Bone marrow aspirate smear: 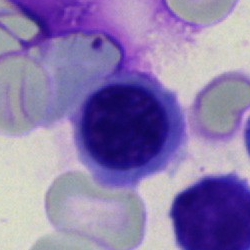

Nucleated red cell.